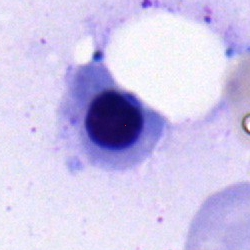
Bone marrow smear showing a normoblast.